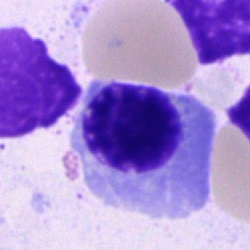
Bone marrow aspirate smear, cell at the center — nucleated red cell.